Bone marrow aspirate smear; 250 by 250 pixels.
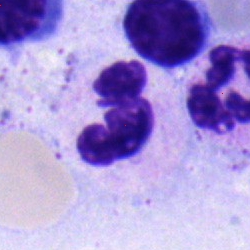Showing a polymorphonuclear neutrophil.